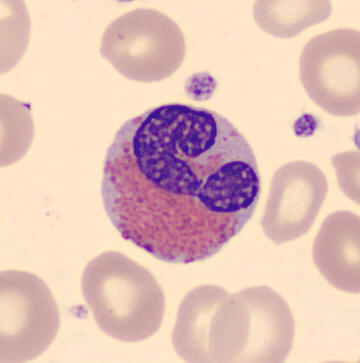Q: What is the morphological classification of this cell?
A: Eosinophil.
Peripheral blood film. Image size 360×363.